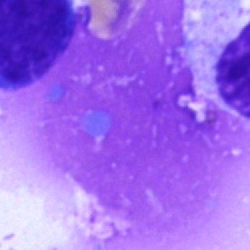 This is an artefact.